Bone marrow smear · Pappenheim-stained — 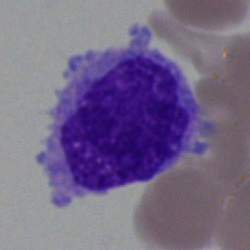
Q: Identify the cell.
A: This is a blast.